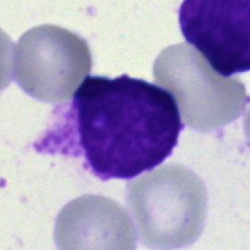Cell: artefact.